250 by 250 pixels. Bone marrow smear:
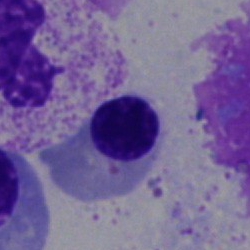 This is a nucleated red cell.